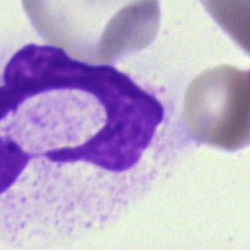 An artifact on a bone marrow smear.